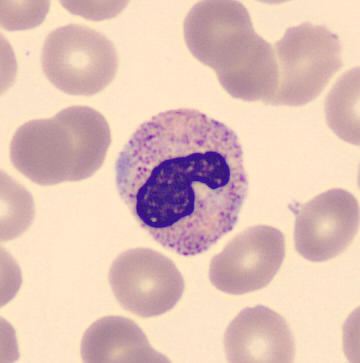
Morphological class: band neutrophil.